Field centered on one cell. 40× oil immersion. Bone marrow aspirate smear:
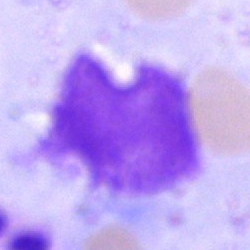

Specimen: bone marrow smear.
Cell type: artefact.